Bone marrow aspirate smear — 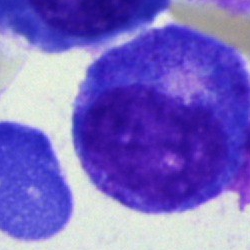 Q: What cell is this?
A: It is a promyelocyte.